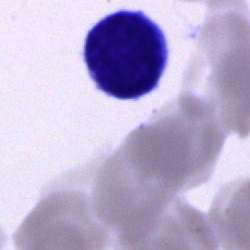
Cell at the center identified as a lymphocyte.